Bone marrow smear — 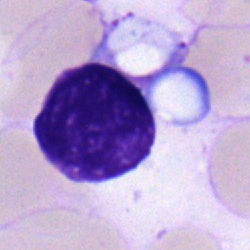This is a lymphocyte.